Bone marrow aspirate smear · 250 by 250 pixels · cropped around one cell: 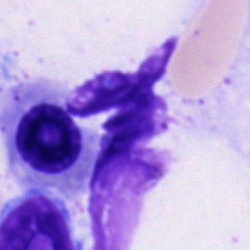 Q: What is shown here?
A: This is an artefact.